Bone marrow smear: 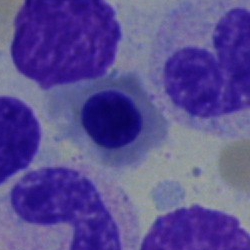The cell shown is a normoblast.